40× objective, oil immersion · bone marrow aspirate smear.
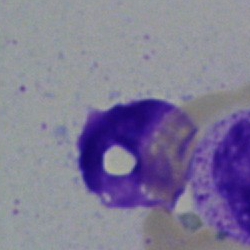

Artifact.